Bone marrow smear · cell of interest centered in the field · MGG-stained:
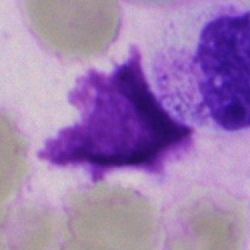 This is an artifact.